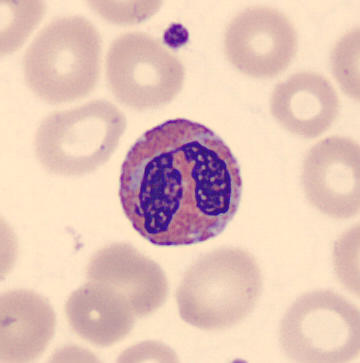 Preparation: Cell of interest centered in the field. Peripheral blood smear. Q: What cell is this?
A: Eosinophilic granulocyte.